Peripheral blood film — 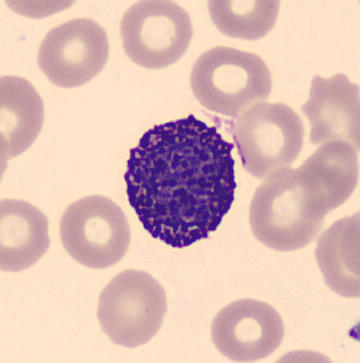 Cell: basophil.